Bone marrow smear — 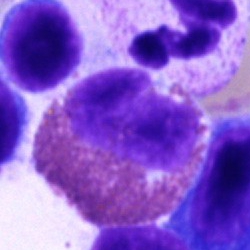

Showing an eosinophil.